Bone marrow aspirate smear:
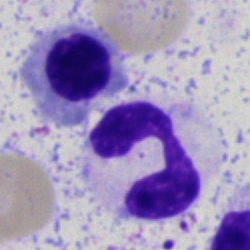 Impression — segmented neutrophil.